Peripheral blood smear — 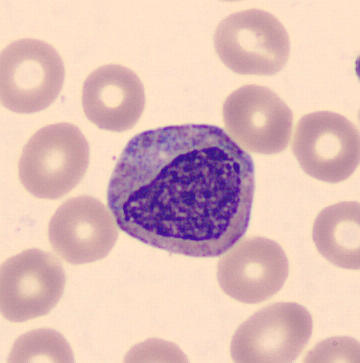

Cell type: myelocyte.